Bone marrow aspirate smear
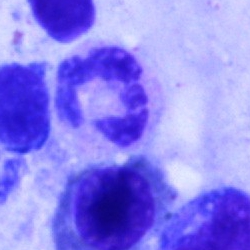 Q: What is shown here?
A: A polymorphonuclear neutrophil.